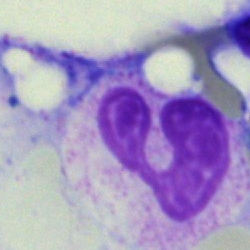 Cell type = neutrophil (segmented).